Bone marrow aspirate smear: 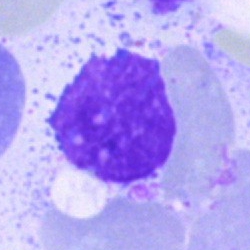Morphological class: artifact.